Bone marrow smear: 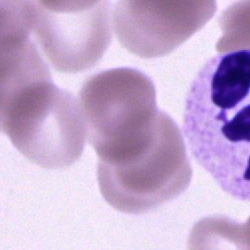 Cell type = polymorphonuclear neutrophil.